Bone marrow aspirate smear; image size 250×250:
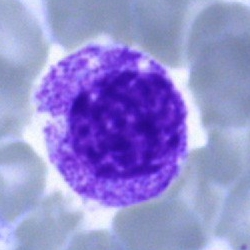

Impression → myelocyte.